Bone marrow smear:
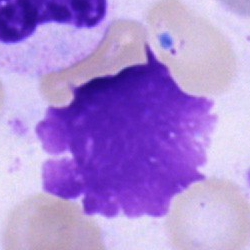
The cell shown is an artefact.